250 by 250 pixels. Bone marrow aspirate smear — 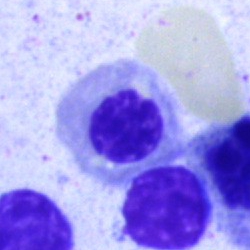
Morphology consistent with a nucleated red blood cell.